250 by 250 pixels. Bone marrow aspirate smear. Brightfield, 40× oil-immersion objective: 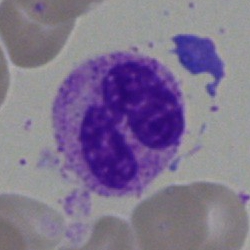Morphology → segmented neutrophil.